250 by 250 pixels; bone marrow aspirate smear:
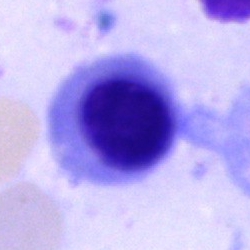
The cell shown is a normoblast.